Cropped around one cell. Bone marrow smear. Brightfield, 40× oil-immersion objective.
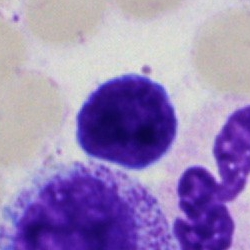

Q: What is shown here?
A: This is a lymphocyte.